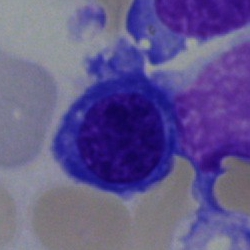
Cell at the center identified as a normoblast.